Bone marrow smear; May-Grünwald-Giemsa/Pappenheim stain; 40× objective, oil immersion — 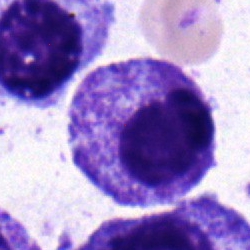
Morphology — myelocyte.